Bone marrow smear; single-cell crop; MGG-stained:
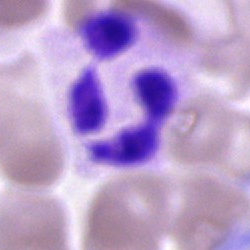

Specimen: bone marrow smear.
Morphological class: polymorphonuclear neutrophil.
Lineage: myeloid.